Bone marrow smear. Field centered on one cell
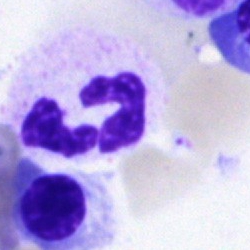
Classification = segmented neutrophil.